Pappenheim-stained · bone marrow smear — 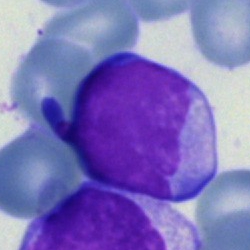Specimen: bone marrow aspirate smear.
Morphological class: lymphocyte.
Lineage: lymphoid.